40× oil immersion; field centered on one cell; bone marrow aspirate smear — 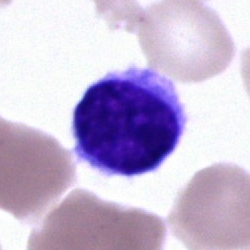
Cell = lymphocyte.